Bone marrow smear — 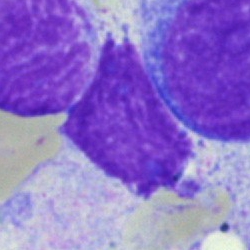
Q: What is shown here?
A: Artefact.